May-Grünwald-Giemsa stain. Bone marrow aspirate smear:
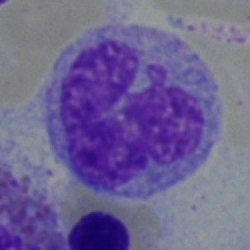
Cell at the center identified as a monocyte.